Bone marrow smear.
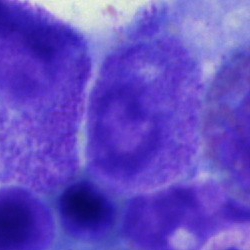Q: Identify the cell.
A: This is a myelocyte.